Bone marrow aspirate smear: 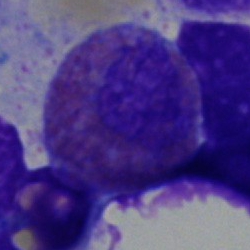
Morphological class = eosinophil.